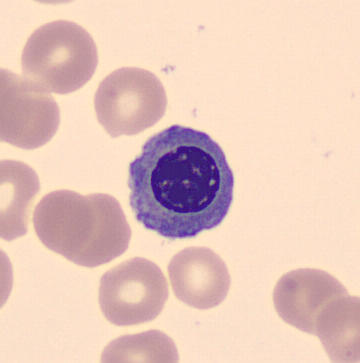

Acquisition: Peripheral blood smear. Cell type = erythroblast.